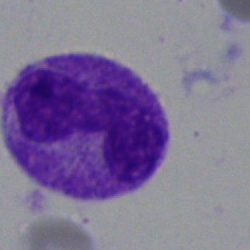

The cell is segmented neutrophil.